Bone marrow aspirate smear: 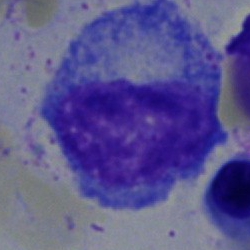 The cell type is myelocyte.